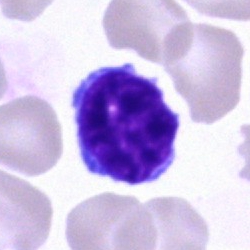 Q: What cell is this?
A: This is a lymphocyte.